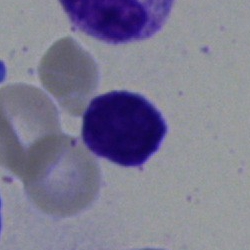

Morphology — lymphocyte.